Bone marrow smear. May-Grünwald-Giemsa/Pappenheim stain: 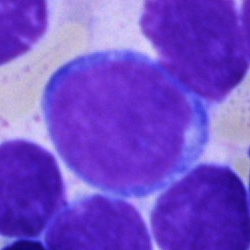 Blast.